Bone marrow smear. Cropped around one cell:
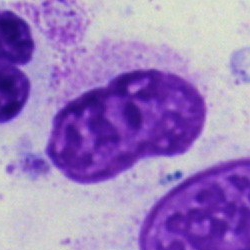The cell type is artefact.